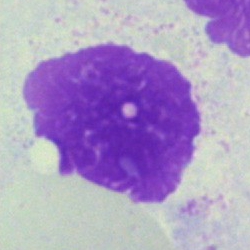

Specimen: bone marrow smear.
Morphological class: artifact.